Bone marrow aspirate smear; Pappenheim-stained — 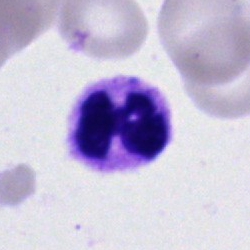
Q: Which cell type is shown here?
A: It is a segmented neutrophil.